Bone marrow smear. May-Grünwald-Giemsa stain:
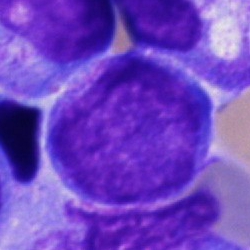 Classification — blast.